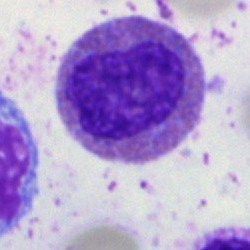
An eosinophil.